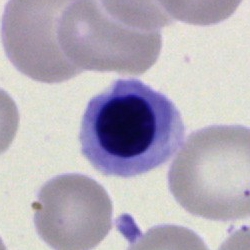

Specimen: bone marrow smear.
Classification: normoblast.